Peripheral blood film:
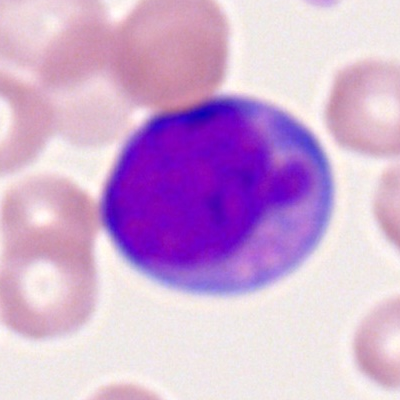

Q: What is the morphological classification of this cell?
A: Myeloid blast.